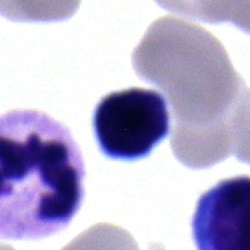Morphology — lymphocyte.